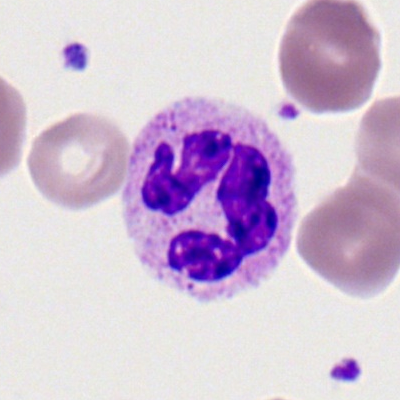Cell = polymorphonuclear neutrophil.